40× oil immersion; bone marrow aspirate smear: 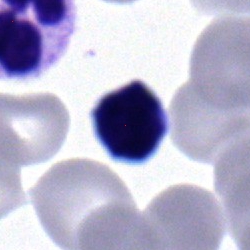

The morphological class is lymphocyte.